Pappenheim-stained · bone marrow smear: 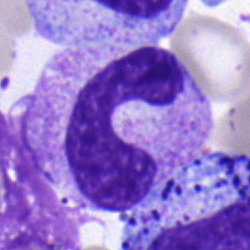
Q: What type of cell is this?
A: This is a band neutrophil.